Bone marrow smear:
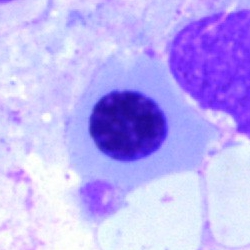 Specimen: bone marrow smear.
Cell: erythroblast.
Lineage: erythroid.